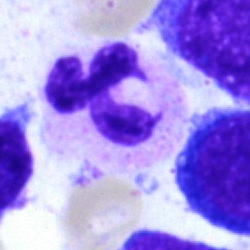
Q: What type of cell is this?
A: It is a segmented neutrophil.